Peripheral blood smear:
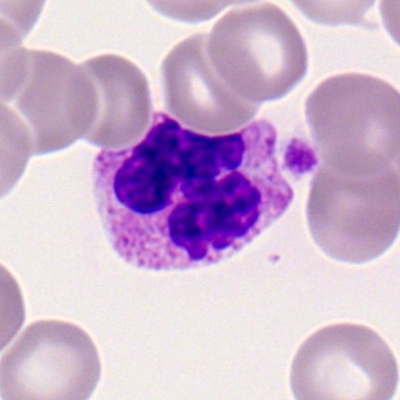 {"cell_type": "basophilic granulocyte", "lineage": "myeloid"}